Bone marrow aspirate smear
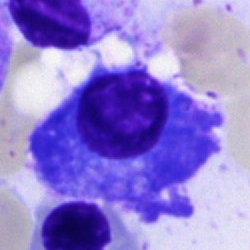
The cell shown is a plasmacyte.